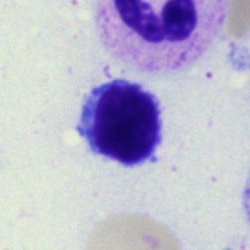
Cell at the center identified as a lymphocyte.